May-Grünwald-Giemsa/Pappenheim stain; field centered on one cell; bone marrow smear — 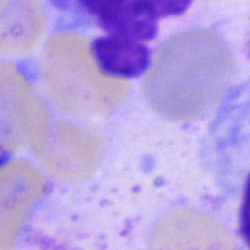
This is an artifact.